Bone marrow smear · May-Grünwald-Giemsa stain — 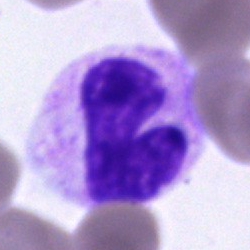 Cell at the center identified as a neutrophil (band).